Bone marrow aspirate smear:
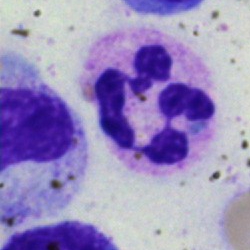Q: Identify the cell.
A: A segmented neutrophil.